Peripheral blood smear — 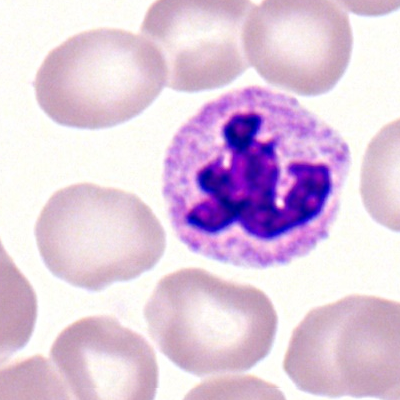 Specimen: peripheral blood film.
Cell type: polymorphonuclear neutrophil.
Lineage: myeloid.